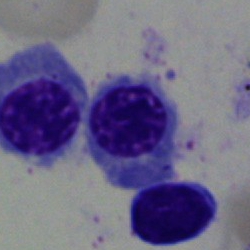

Q: Which cell type is shown here?
A: A nucleated red cell.